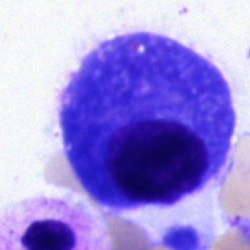 Specimen: bone marrow aspirate smear.
Cell: plasma cell.
Lineage: lymphoid.